Bone marrow smear: 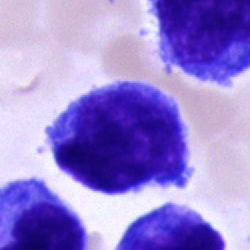 A blast.